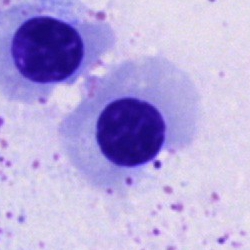
A normoblast on a bone marrow smear.